Bone marrow aspirate smear:
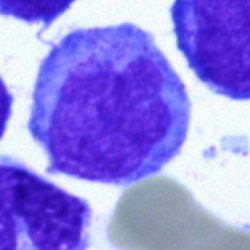 Morphology → blast.